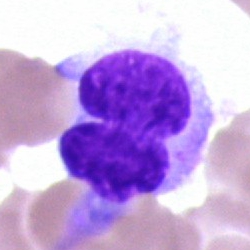 This is a hairy cell.